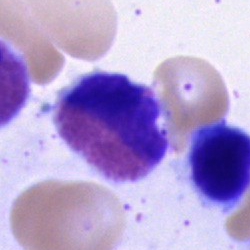 Specimen: bone marrow smear.
Cell: eosinophil.
Lineage: myeloid.